Bone marrow smear — 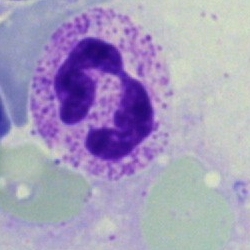

Specimen: bone marrow aspirate smear.
Morphological class: segmented neutrophil.
Lineage: myeloid.